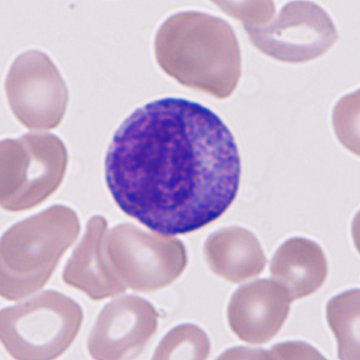 Morphological class = immature granulocyte.

Preparation: CellaVision DM96; peripheral blood smear; cell of interest centered in the field.